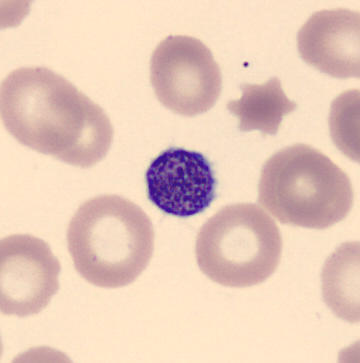

Acquisition: Peripheral blood film. Cell type = platelet (thrombocyte).